40× objective, oil immersion. Bone marrow aspirate smear: 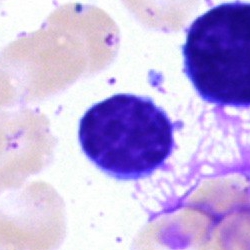

Q: What type of cell is this?
A: This is a lymphocyte.